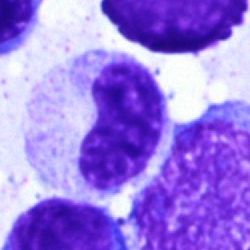 {"cell_type": "stab cell"}